Bone marrow smear
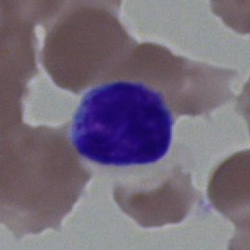
{"cell_type": "lymphocyte", "lineage": "lymphoid"}